Bone marrow smear. May-Grünwald-Giemsa stain
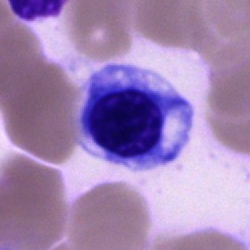
Nucleated red cell.